Bone marrow smear: 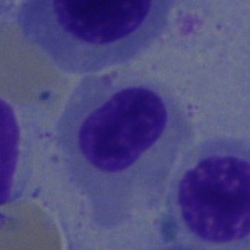 Q: What cell is this?
A: A nucleated red blood cell.